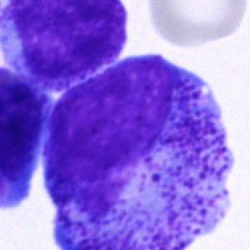Q: Which cell type is shown here?
A: It is a promyelocyte.